Bone marrow smear — 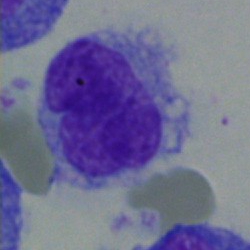 Impression — monocyte.